Bone marrow smear.
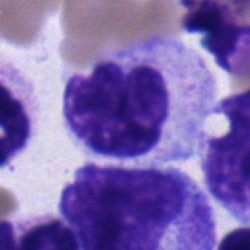
A monocyte.